Bone marrow smear:
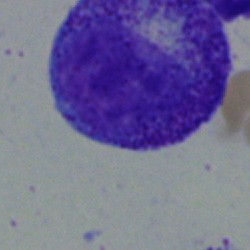

Q: What type of cell is this?
A: It is a myelocyte.